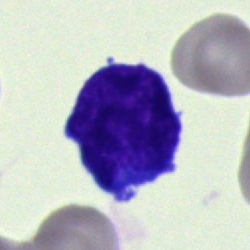The classification is blast cell.